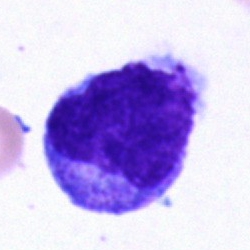

Morphological class = promyelocyte.